Peripheral blood smear — 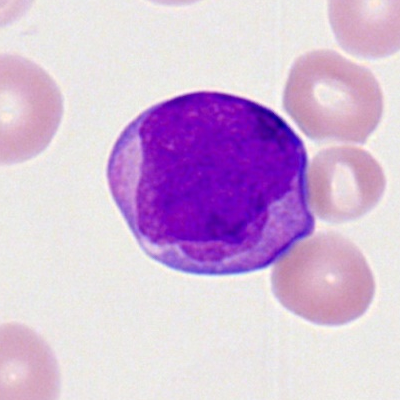 This is a myeloid blast.